May-Grünwald-Giemsa/Pappenheim stain · bone marrow smear · cell of interest centered in the field.
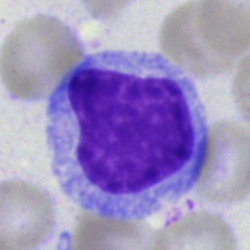

Cell at the center identified as a blast.